Bone marrow smear. 250×250 px. 40× objective, oil immersion: 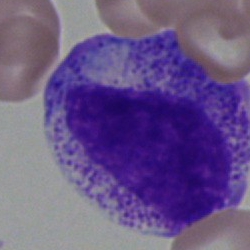

A myelocyte.